Bone marrow aspirate smear. 250×250. Brightfield microscopy, 40× oil immersion — 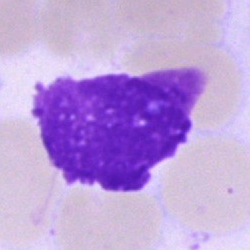

Cell — artefact.